Bone marrow smear:
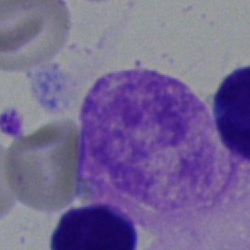

This is an artifact.